May-Grünwald-Giemsa/Pappenheim stain. Bone marrow smear — 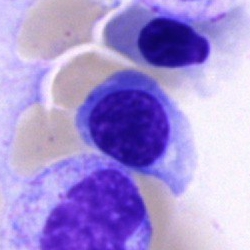

Erythroblast.